Bone marrow smear; 40× oil immersion — 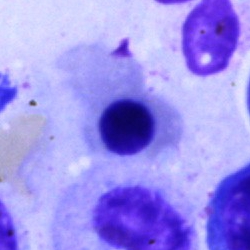 Specimen: bone marrow aspirate smear.
Morphological class: normoblast.
Lineage: erythroid.